100× objective, oil immersion. Peripheral blood film
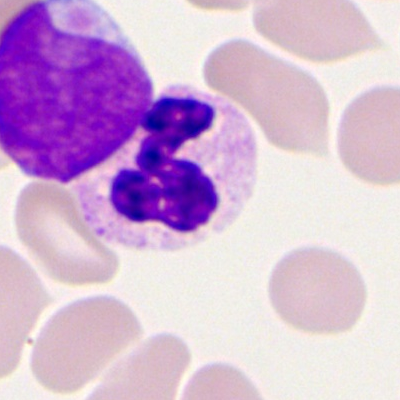
Specimen: peripheral blood film.
Morphological class: neutrophil (segmented).